May-Grünwald-Giemsa/Pappenheim stain; bone marrow aspirate smear; 250 by 250 pixels — 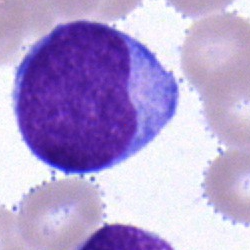 This is a blast.